Bone marrow aspirate smear
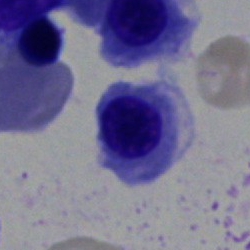 The cell shown is an erythroblast.